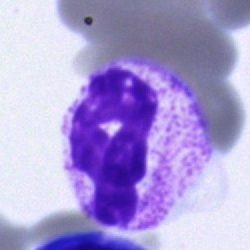A neutrophil (segmented) on a bone marrow smear.